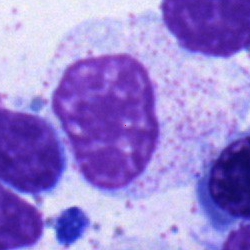A myelocyte on a bone marrow smear.